Brightfield microscopy, 40× oil immersion · bone marrow aspirate smear · single-cell crop:
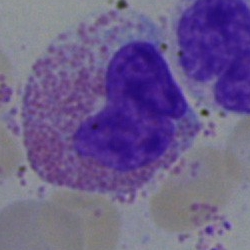 The morphological class is eosinophilic granulocyte.